Peripheral blood smear
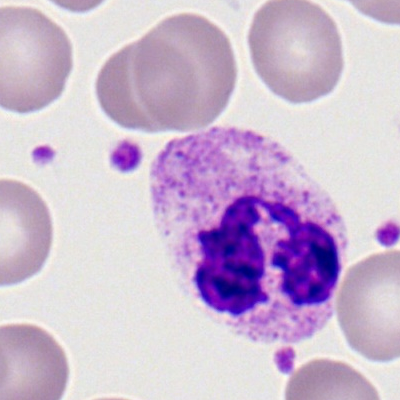

A polymorphonuclear neutrophil.